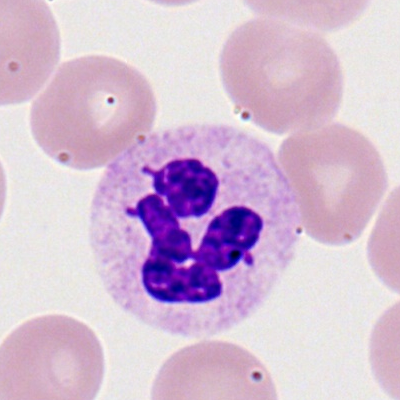

Morphology consistent with a neutrophil (segmented).